Bone marrow smear. Field centered on one cell. Brightfield microscopy, 40× oil immersion.
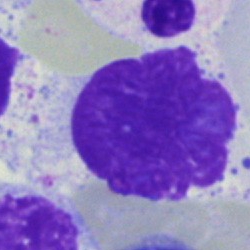 Artifact.